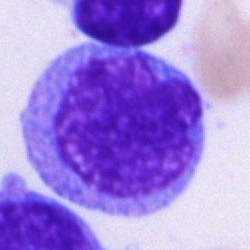

Cell type = blast.